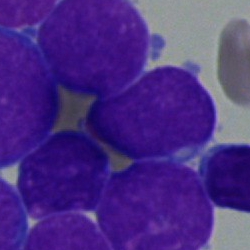 Classification: blast.